Bone marrow aspirate smear. 40× objective, oil immersion. Image size 250×250
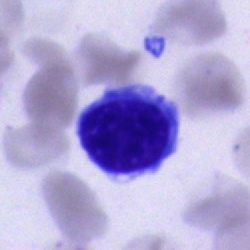A lymphocyte.